Single-cell crop; bone marrow aspirate smear: 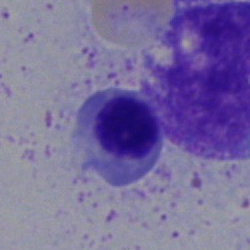

Q: What cell is this?
A: Nucleated red cell.